Brightfield, 40× oil-immersion objective · bone marrow smear · cropped around one cell:
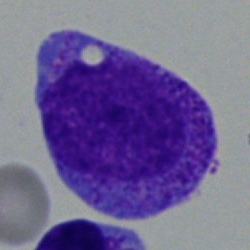Impression — promyelocyte.